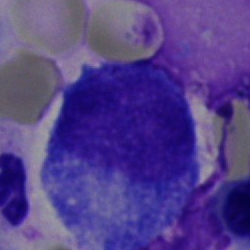
Morphology → progranulocyte.